Bone marrow aspirate smear. 40× objective, oil immersion.
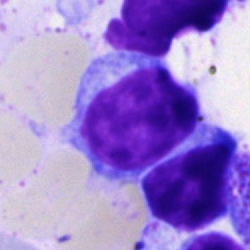Impression → lymphocyte.